250×250 px. Bone marrow smear: 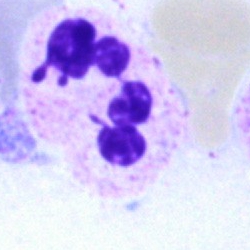
Morphology consistent with a neutrophil (segmented).